Bone marrow aspirate smear — 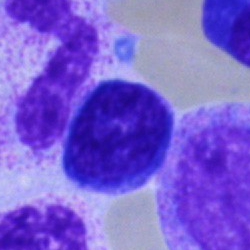 Morphological class = lymphocyte.